Bone marrow smear; MGG-stained — 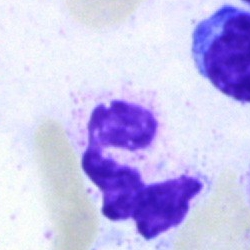 Segmented neutrophil.